Bone marrow smear
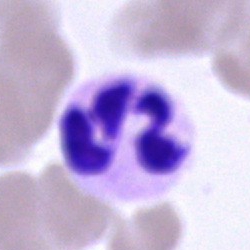
This is a polymorphonuclear neutrophil.